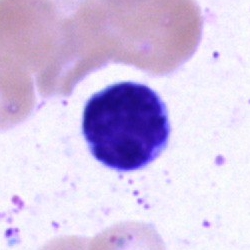Q: Identify the cell.
A: It is a lymphocyte.